May-Grünwald-Giemsa/Pappenheim stain. 40× oil immersion. Bone marrow aspirate smear:
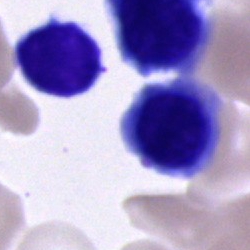
{"cell_type": "unidentifiable cell"}